Bone marrow aspirate smear: 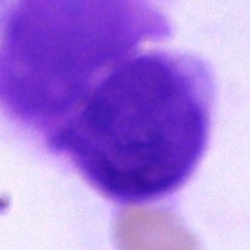

Cell — artifact.